Bone marrow aspirate smear — 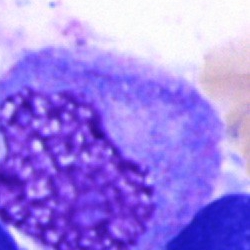Q: What cell is this?
A: This is a monocyte.